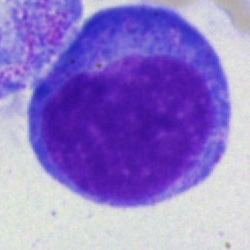Q: What is shown here?
A: A blast.